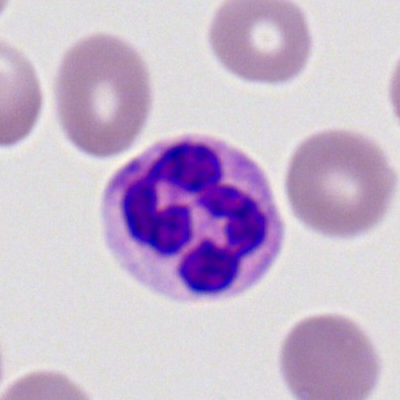
Showing a polymorphonuclear neutrophil.